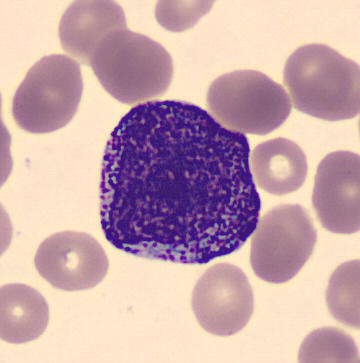
Image: Peripheral blood smear.
Cell at the center identified as a promyelocyte.